Bone marrow aspirate smear. Cell of interest centered in the field.
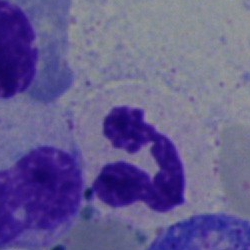Q: What is shown here?
A: It is a polymorphonuclear neutrophil.